Bone marrow smear — 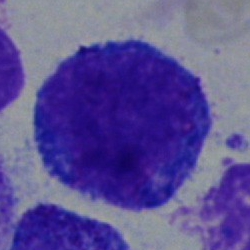Cell — promyelocyte.